250×250 px; bone marrow aspirate smear:
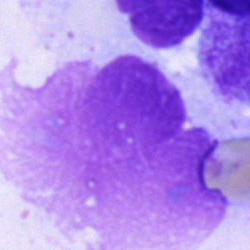

Classification = artefact.